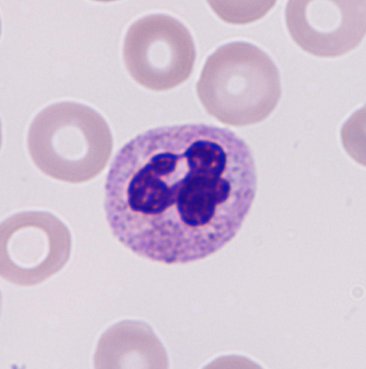The classification is neutrophil granulocyte.